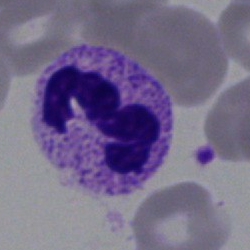A polymorphonuclear neutrophil on a bone marrow smear.